Bone marrow aspirate smear: 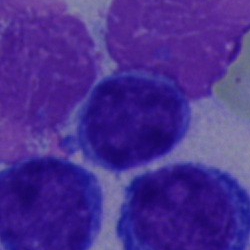 The cell shown is a lymphocyte.